Bone marrow smear
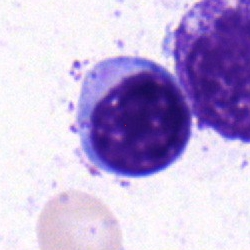
Morphology consistent with a lymphocyte.